Bone marrow smear; brightfield, 40× oil-immersion objective
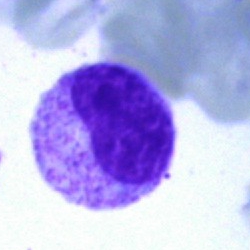

Morphological class: metamyelocyte.